Bone marrow aspirate smear — 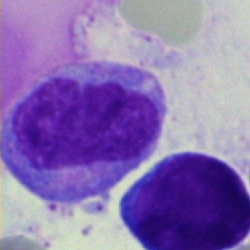
The classification is monocyte.